Bone marrow smear — 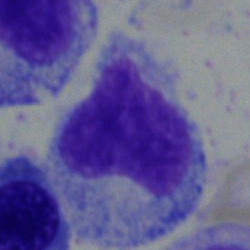 Q: Identify the cell.
A: Myelocyte.